Imaged on a CellaVision DM96 analyser · peripheral blood smear.
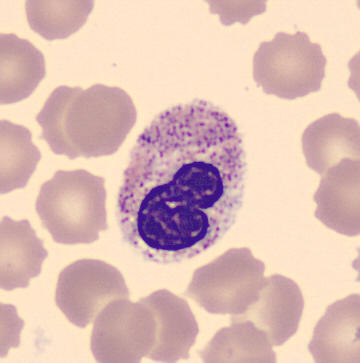
The cell shown is a neutrophil (band).